Bone marrow smear:
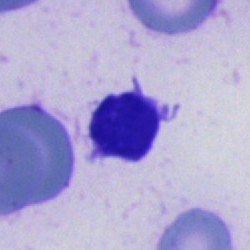

Specimen: bone marrow smear.
Cell: artefact.